Bone marrow aspirate smear: 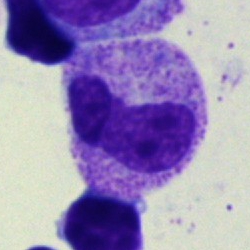

Morphology consistent with a band-form neutrophil.